Bone marrow aspirate smear
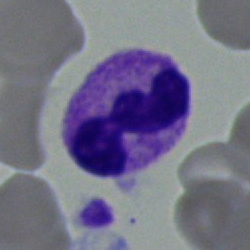
Q: What is the morphological classification of this cell?
A: It is a polymorphonuclear neutrophil.